Bone marrow aspirate smear:
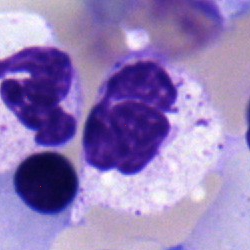{"cell_type": "neutrophil (segmented)", "lineage": "myeloid"}